Bone marrow aspirate smear · brightfield, 40× oil-immersion objective · cell of interest centered in the field: 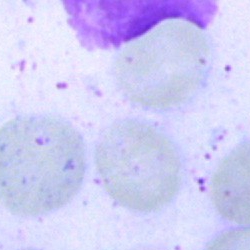
Specimen: bone marrow aspirate smear.
Cell type: artefact.